Bone marrow smear · May-Grünwald-Giemsa/Pappenheim stain
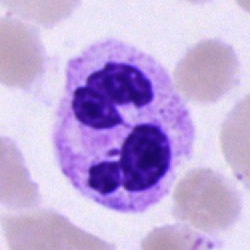 Cell at the center identified as a neutrophil (segmented).